Peripheral blood film · image size 400×400 · 100× objective, oil immersion.
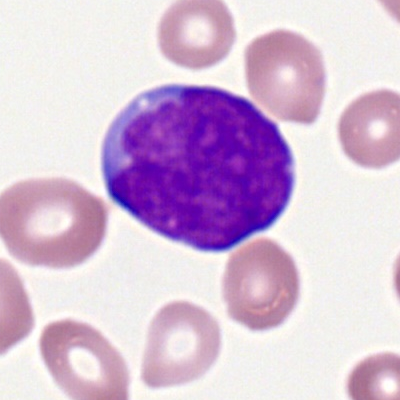

A myeloblast.